Bone marrow aspirate smear:
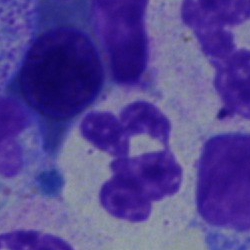 Cell type: segmented neutrophil.